Bone marrow smear · cell of interest centered in the field: 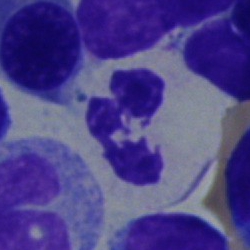
A neutrophil (segmented).